Bone marrow smear
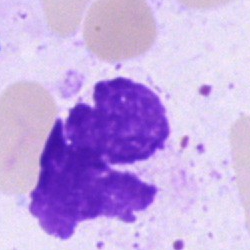Showing an artefact.